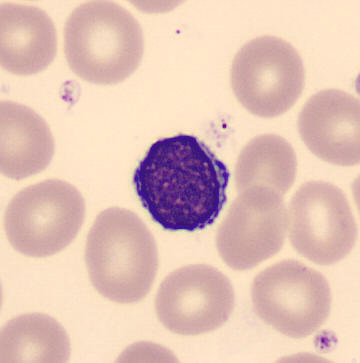
A lymphocyte.
Peripheral blood smear · MGG stain.